Bone marrow smear:
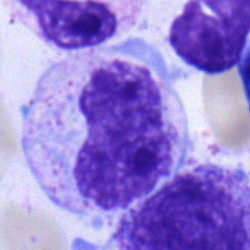Specimen: bone marrow aspirate smear.
Cell type: metamyelocyte.